Bone marrow smear
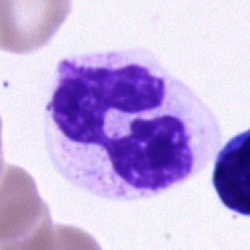 Impression — polymorphonuclear neutrophil.